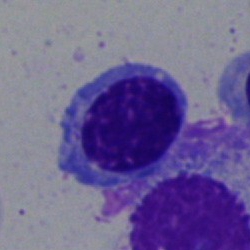 Bone marrow aspirate smear, cell at the center — nucleated red cell.